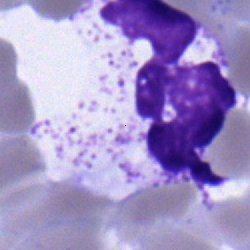Single-cell crop from a bone marrow smear: segmented neutrophil.